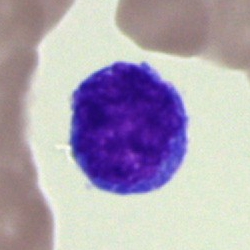 This is a lymphocyte.